Image size 250×250. Bone marrow smear
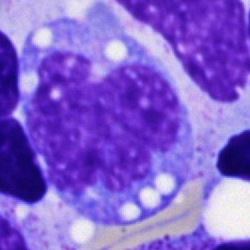 Q: What type of cell is this?
A: This is a monocyte.